Bone marrow aspirate smear — 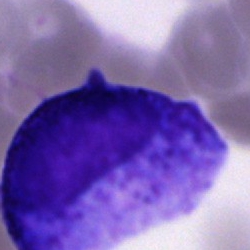
Morphology → progranulocyte.